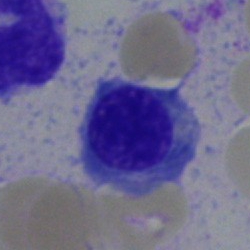

Specimen: bone marrow smear.
Morphological class: nucleated red cell.